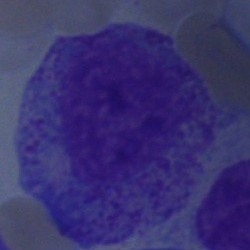
Bone marrow smear showing a progranulocyte.